Romanowsky-stained · peripheral blood film:
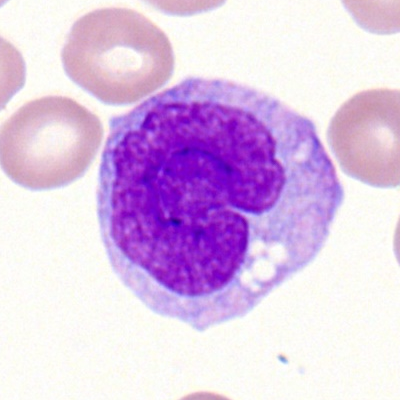
Q: Which cell type is shown here?
A: A monocyte.